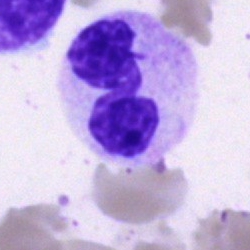

Cell = polymorphonuclear neutrophil.